250×250. Field centered on one cell. Bone marrow aspirate smear
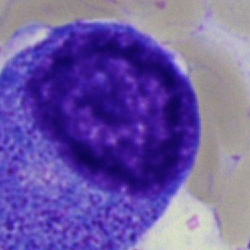Impression → promyelocyte.